250×250; bone marrow smear; cropped around one cell.
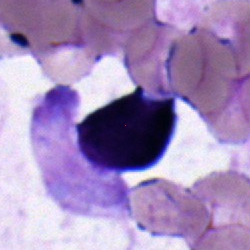

Q: Which cell type is shown here?
A: A lymphocyte.